Bone marrow smear.
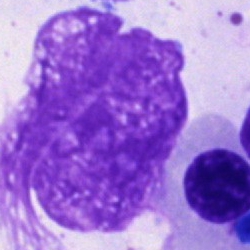
Cell type — artifact.